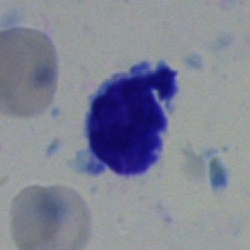
Showing a lymphocyte.